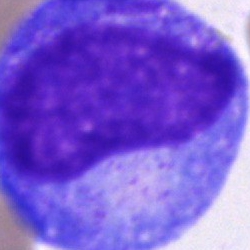
The cell shown is a promyelocyte.